May-Grünwald-Giemsa/Pappenheim stain. Bone marrow aspirate smear:
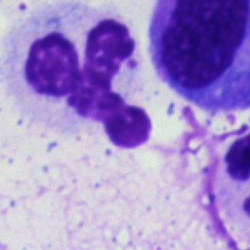Specimen: bone marrow smear.
Classification: polymorphonuclear neutrophil.